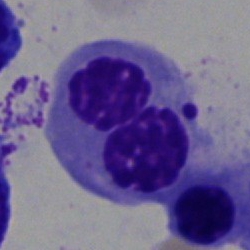Showing an erythroblast.